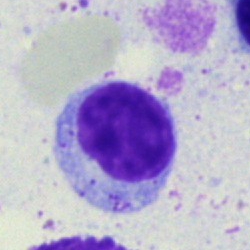
Q: Which cell type is shown here?
A: Lymphocyte.